Brightfield microscopy, 40× oil immersion. Bone marrow smear — 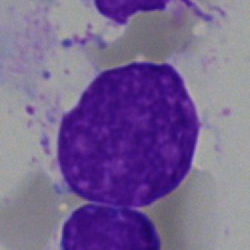

Classification = artefact.